Bone marrow aspirate smear
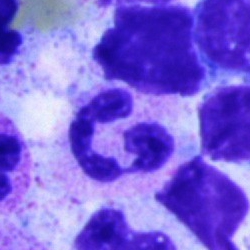

{"cell_type": "neutrophil (segmented)"}